Bone marrow aspirate smear · May-Grünwald-Giemsa/Pappenheim stain — 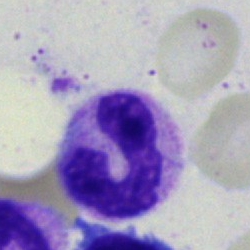

Cell at the center identified as a band neutrophil.